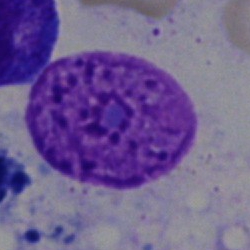

{"cell_type": "artifact"}